Peripheral blood smear; M8 digital microscope (Precipoint), 100× oil immersion; Romanowsky-stained.
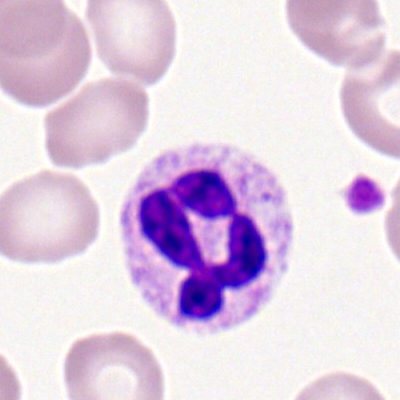
Q: What cell is this?
A: A polymorphonuclear neutrophil.